Bone marrow aspirate smear · field centered on one cell.
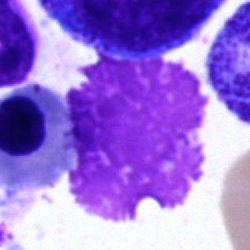
Cell type: artifact.